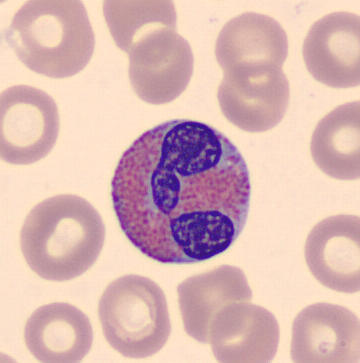 Cell type — eosinophil. May-Grünwald-Giemsa-stained. Peripheral blood smear.